Bone marrow smear. May-Grünwald-Giemsa stain: 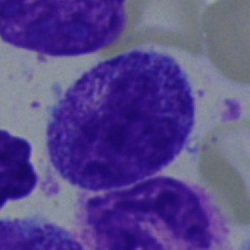 Morphology consistent with a myelocyte.